Pappenheim-stained; bone marrow aspirate smear: 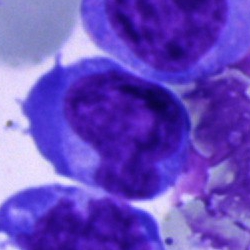
Classification = blast.